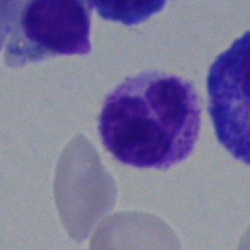

Q: Identify the cell.
A: A polymorphonuclear neutrophil.